Peripheral blood film.
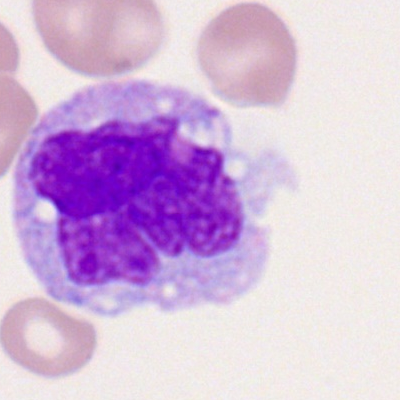

Morphological class — monocyte.